Bone marrow smear: 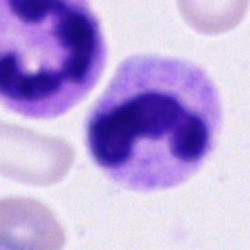

{"cell_type": "polymorphonuclear neutrophil"}